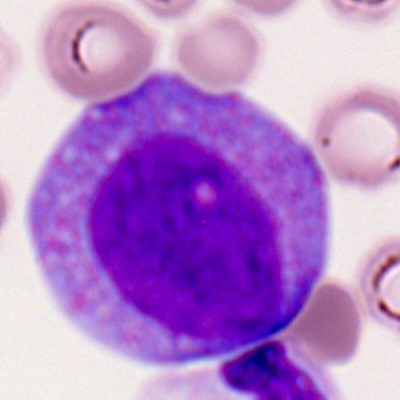

Classification = promyelocyte.